Bone marrow smear
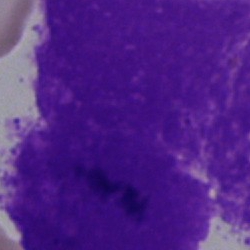
Q: What is shown here?
A: Artefact.